Bone marrow smear.
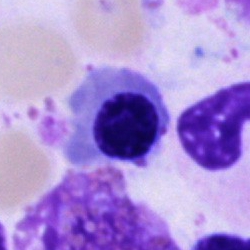Specimen: bone marrow aspirate smear.
Classification: erythroblast.
Lineage: erythroid.